40× oil immersion; bone marrow smear — 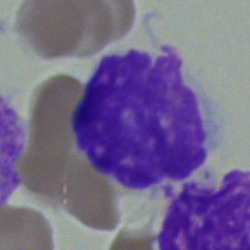Q: What is shown here?
A: This is an artefact.